Bone marrow aspirate smear; 250×250 px — 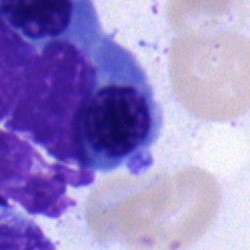
Morphological class = nucleated red blood cell.